Bone marrow smear: 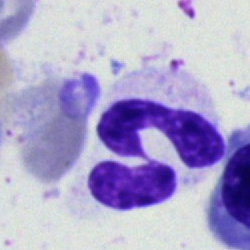 Showing a polymorphonuclear neutrophil.